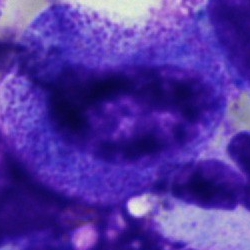
{"cell_type": "promyelocyte"}